Single-cell crop. 250×250 px. Bone marrow smear.
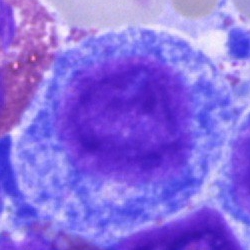 Q: What type of cell is this?
A: A promyelocyte.